250 by 250 pixels · bone marrow smear
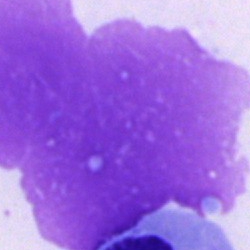

Cell type = artifact.